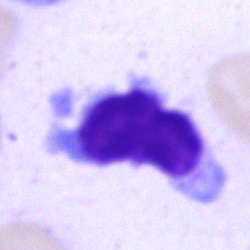Bone marrow smear showing a lymphocyte.